Bone marrow aspirate smear · brightfield, 40× oil-immersion objective · May-Grünwald-Giemsa stain
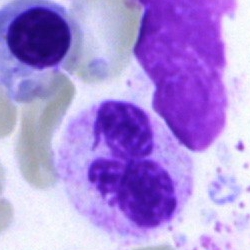

The cell shown is a segmented neutrophil.